Bone marrow aspirate smear: 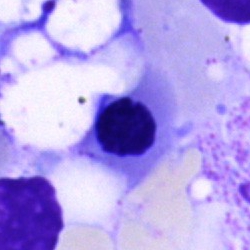Morphology — nucleated red cell.